Bone marrow smear — 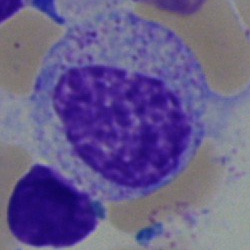The morphological class is myelocyte.